Brightfield microscopy, 40× oil immersion. Bone marrow aspirate smear: 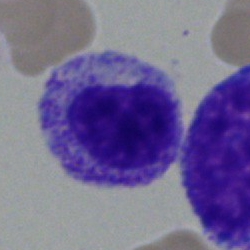Showing a myelocyte.